Bone marrow smear; MGG-stained.
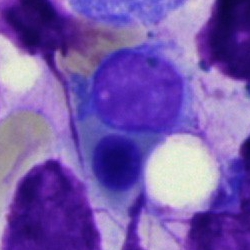Cell type: nucleated red cell.